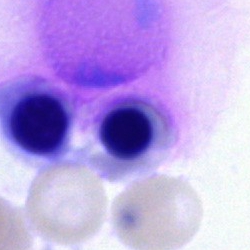
An erythroblast.